Pappenheim-stained. Bone marrow smear. Cell of interest centered in the field — 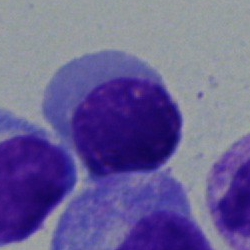
Specimen: bone marrow aspirate smear.
Cell type: nucleated red blood cell.
Lineage: erythroid.